Bone marrow aspirate smear. 250×250 px. Field centered on one cell:
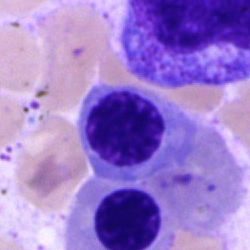 Specimen: bone marrow smear.
Morphological class: nucleated red blood cell.